40× oil immersion. Bone marrow smear: 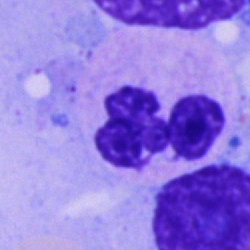Showing a segmented neutrophil.